Image size 250×250; bone marrow smear.
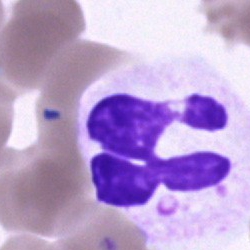
The morphological class is segmented neutrophil.